Bone marrow aspirate smear — 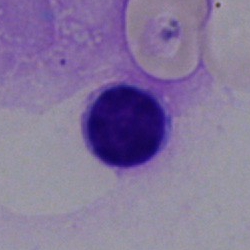 Morphological class — lymphocyte.